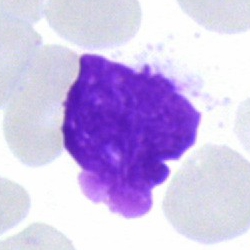
Morphological class: Gumprecht shadow.